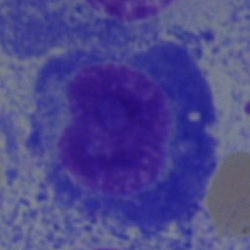
Impression → plasma cell.